Field centered on one cell · bone marrow smear: 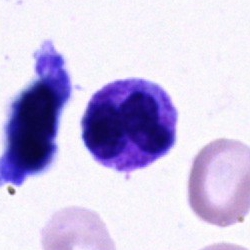
Morphology consistent with a segmented neutrophil.